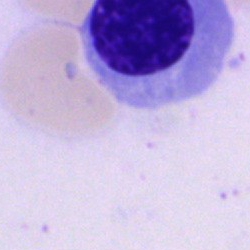

Cell type = nucleated red blood cell.